Bone marrow smear; single-cell crop.
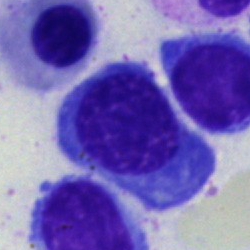 Specimen: bone marrow aspirate smear.
Cell type: normoblast.
Lineage: erythroid.